May Grünwald-Giemsa stain · peripheral blood smear
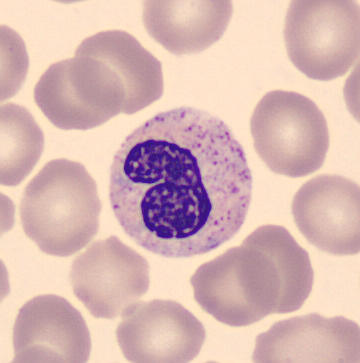Q: What is the morphological classification of this cell?
A: Band neutrophil.